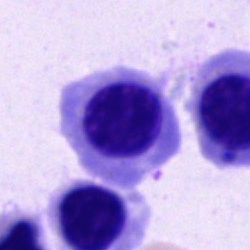
An erythroblast on a bone marrow smear.